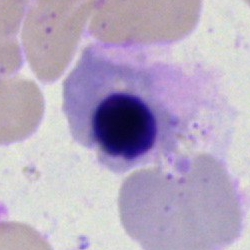 Impression — nucleated red blood cell.